Peripheral blood film: 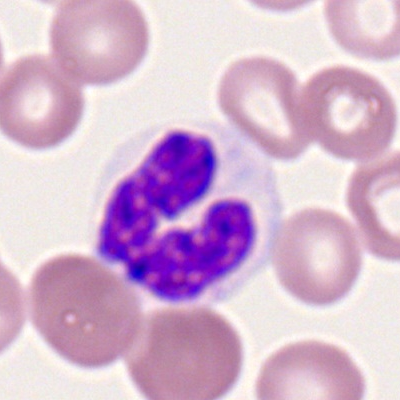

A neutrophil (segmented).